Bone marrow smear; brightfield, 40× oil-immersion objective; 250×250 px.
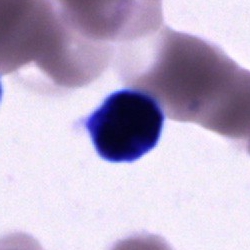 This is an unidentifiable cell.